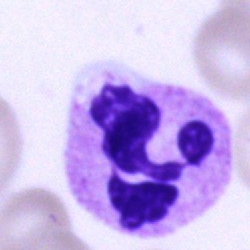

Morphology consistent with a segmented neutrophil.